Pappenheim-stained · bone marrow aspirate smear:
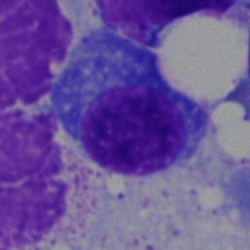
Morphological class = plasmacyte.